Bone marrow aspirate smear. Pappenheim-stained — 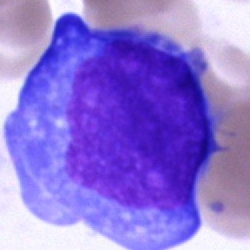

Q: Which cell type is shown here?
A: It is a blast.